Bone marrow smear; Pappenheim-stained; single-cell crop — 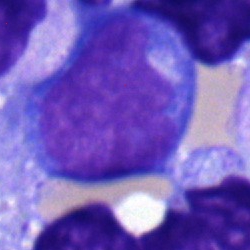
Morphology — lymphocyte.